Bone marrow smear; 250×250 px:
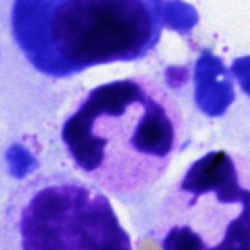 Specimen: bone marrow aspirate smear.
Classification: segmented neutrophil.
Lineage: myeloid.